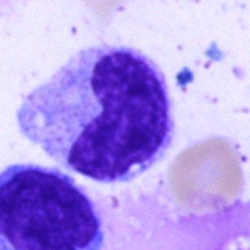
{"cell_type": "metamyelocyte", "lineage": "myeloid"}